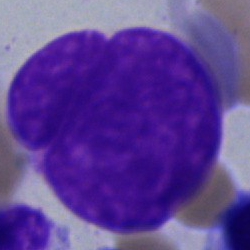
The cell is artefact.